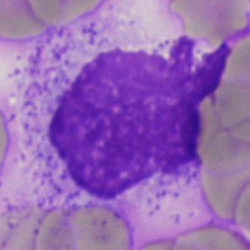Cell type: artefact.